Bone marrow aspirate smear — 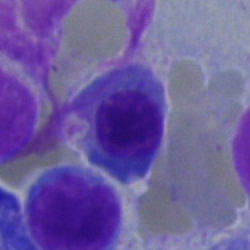
Morphology consistent with a normoblast.